Bone marrow aspirate smear:
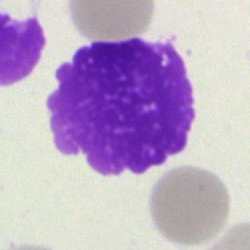

The cell shown is an artifact.